Bone marrow aspirate smear · 250×250:
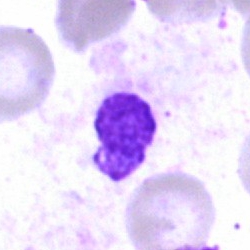 Showing an artefact.